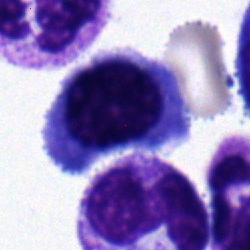 Specimen: bone marrow aspirate smear.
Morphological class: nucleated red cell.